MGG-stained · bone marrow aspirate smear · 40× objective, oil immersion: 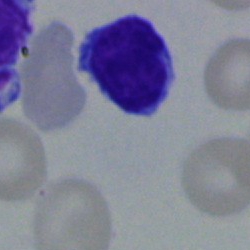

A lymphocyte.